Image size 250×250 · bone marrow smear
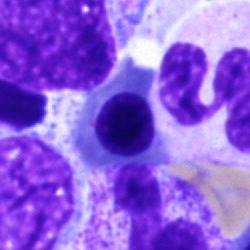

{"cell_type": "normoblast", "lineage": "erythroid"}